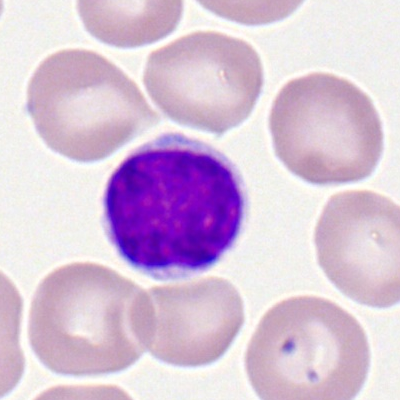 Peripheral blood smear showing a lymphocyte.